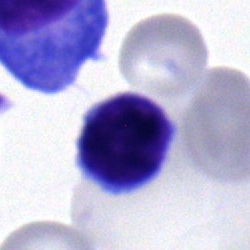
{"cell_type": "lymphocyte", "lineage": "lymphoid"}